MGG-stained · bone marrow aspirate smear: 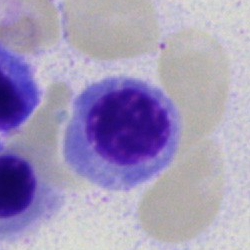 Cell type — erythroblast.